Bone marrow aspirate smear — 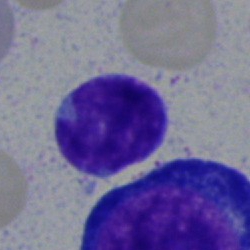

Specimen: bone marrow smear.
Classification: lymphocyte.